Bone marrow aspirate smear: 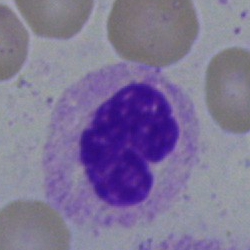

Q: What type of cell is this?
A: Neutrophil (band).